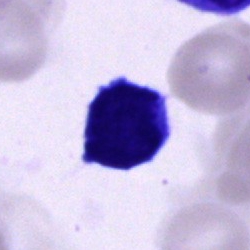

A lymphocyte on a bone marrow smear.